40× oil immersion · bone marrow aspirate smear:
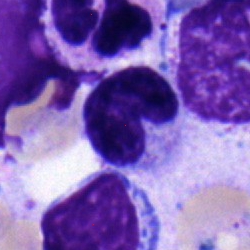

Band neutrophil.